Bone marrow smear
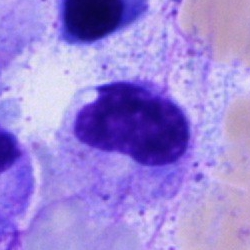
Q: What is shown here?
A: Artifact.